Bone marrow aspirate smear · field centered on one cell: 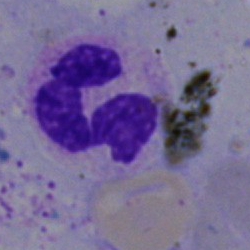

Cell at the center identified as a polymorphonuclear neutrophil.